Bone marrow smear. Cropped around one cell: 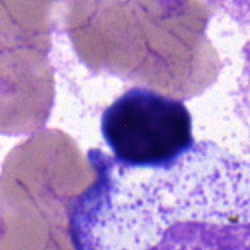

Q: What cell is this?
A: It is a lymphocyte.